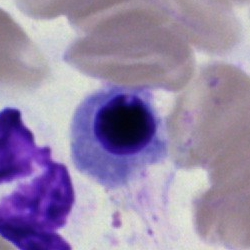

Q: What type of cell is this?
A: It is an erythroblast.